Bone marrow aspirate smear; brightfield microscopy, 40× oil immersion — 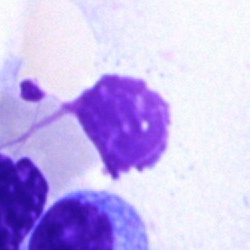
Cell at the center identified as an artefact.